Bone marrow aspirate smear:
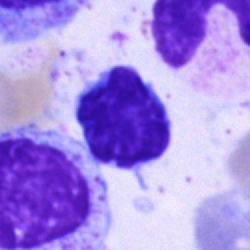 Showing a lymphocyte.